Peripheral blood film · image size 400×400 — 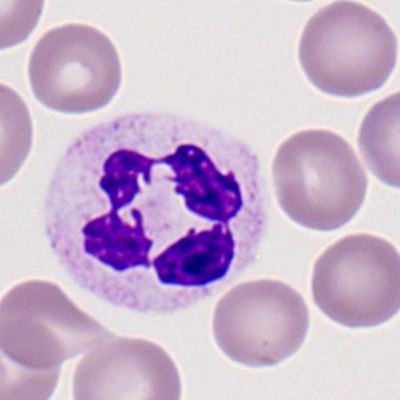

{"cell_type": "polymorphonuclear neutrophil"}